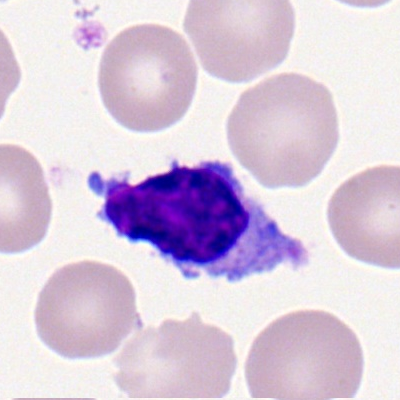
Specimen: peripheral blood smear.
Cell: typical lymphocyte.
Lineage: lymphoid.